Bone marrow aspirate smear. Brightfield microscopy, 40× oil immersion:
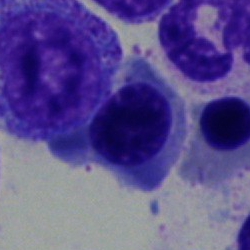 {"cell_type": "normoblast"}